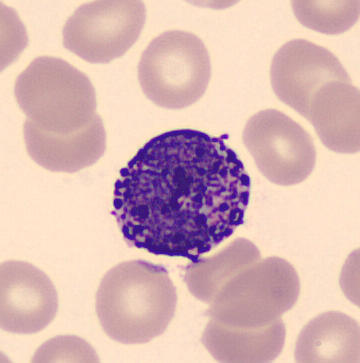 Peripheral blood smear · MGG-stained. Q: What is this?
A: It is a basophil.